Image size 250×250. Bone marrow smear — 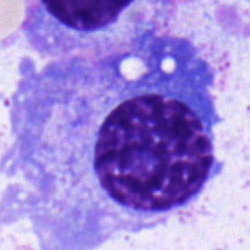A plasmacyte.